Bone marrow aspirate smear
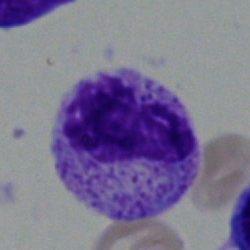Classification = metamyelocyte.